Bone marrow smear: 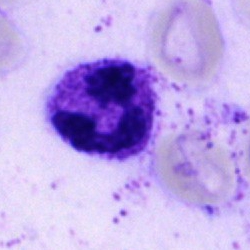

Morphology — segmented neutrophil.